Bone marrow aspirate smear.
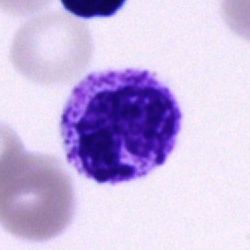Cell — polymorphonuclear neutrophil.